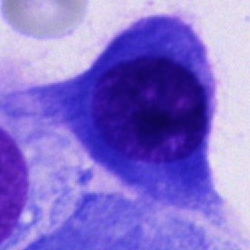
Morphological class: cell not matching the other categories.